Bone marrow smear
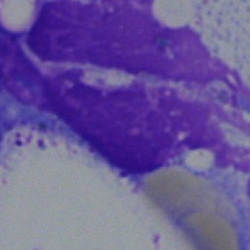

The cell shown is an artefact.